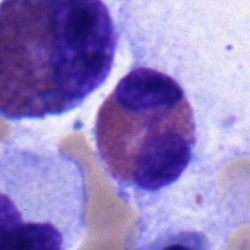 {"cell_type": "eosinophil", "lineage": "myeloid"}